May-Grünwald-Giemsa stain. Brightfield, 40× oil-immersion objective. Bone marrow smear
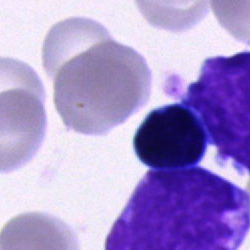Morphology consistent with an unidentifiable cell.